Bone marrow smear:
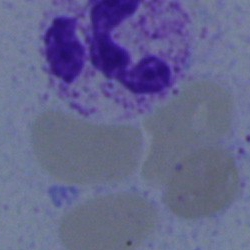 Specimen: bone marrow smear.
Cell: segmented neutrophil.